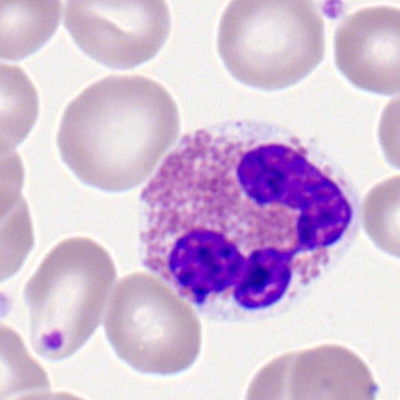
Morphology → eosinophil.